360 by 363 pixels · imaged on a CellaVision DM96 analyser · peripheral blood film.
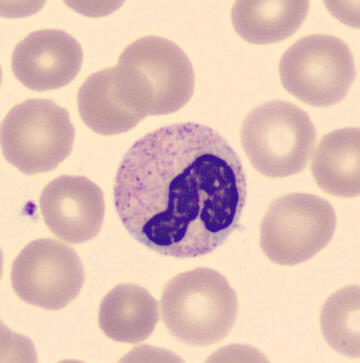

The cell shown is a neutrophil (band).